Bone marrow smear:
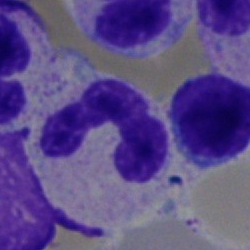{"cell_type": "segmented neutrophil"}